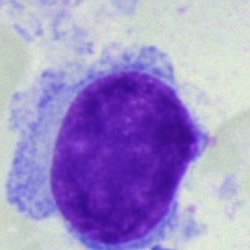 {"cell_type": "hairy cell"}